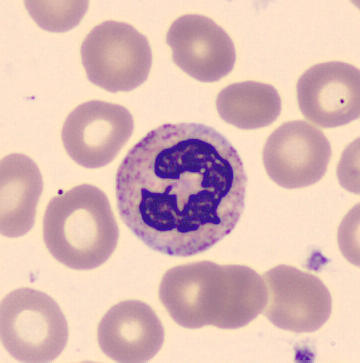

Acquisition: Peripheral blood film. 360×363. Identified as a neutrophil (segmented).